Bone marrow smear.
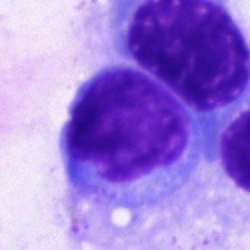
Specimen: bone marrow aspirate smear.
Cell type: plasma cell.
Lineage: lymphoid.